Bone marrow smear.
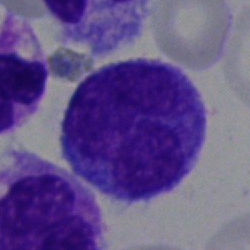 A blast.